Bone marrow aspirate smear; brightfield microscopy, 40× oil immersion: 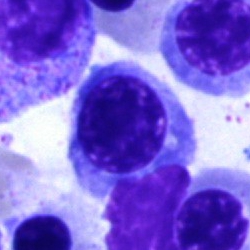Cell at the center identified as a normoblast.